Cropped around one cell · bone marrow smear:
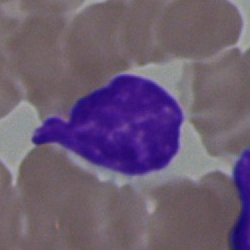
Q: What cell is this?
A: Lymphocyte.